Bone marrow aspirate smear — 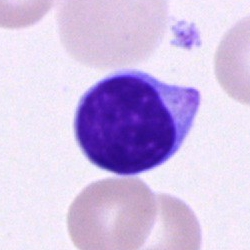
The classification is lymphocyte.